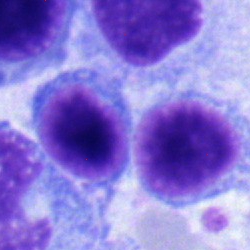
Specimen: bone marrow smear.
Cell: lymphocyte.
Lineage: lymphoid.